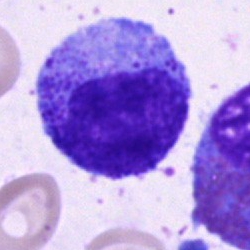
A progranulocyte.